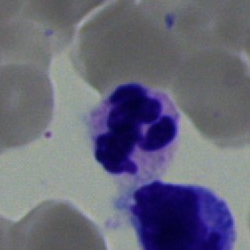Morphology → neutrophil (segmented).